Bone marrow aspirate smear; 250×250 px
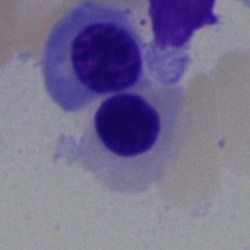

Cell = nucleated red cell.